Bone marrow aspirate smear
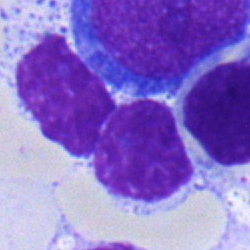

Classification — nucleated red cell.